MGG-stained. 250×250 px. Bone marrow smear.
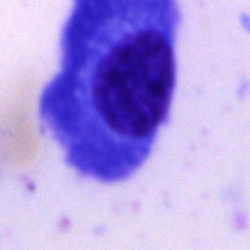Q: What is shown here?
A: This is a plasma cell.